MGG-stained · bone marrow smear:
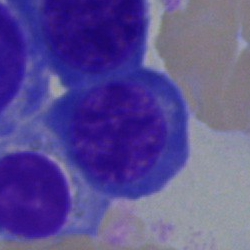 Cell at the center identified as an erythroblast.